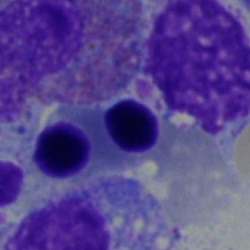Erythroblast.